Bone marrow aspirate smear:
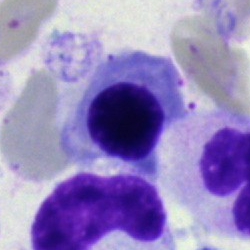
Impression — normoblast.